May-Grünwald-Giemsa stain. Bone marrow aspirate smear:
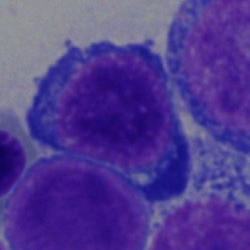

Morphology consistent with an erythroblast.